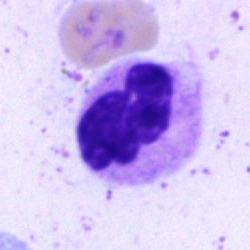
Single-cell crop from a bone marrow smear: neutrophil (segmented).